250×250 px · cropped around one cell · bone marrow smear: 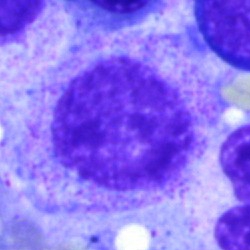Classification = myelocyte.